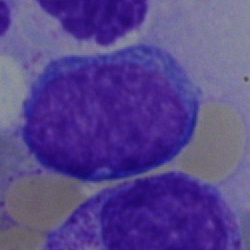
Bone marrow smear showing a blast.